Bone marrow aspirate smear · field centered on one cell:
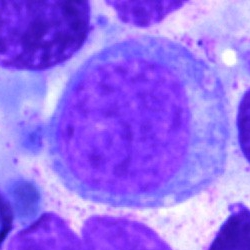Q: What type of cell is this?
A: A promyelocyte.